400 by 400 pixels. Peripheral blood film:
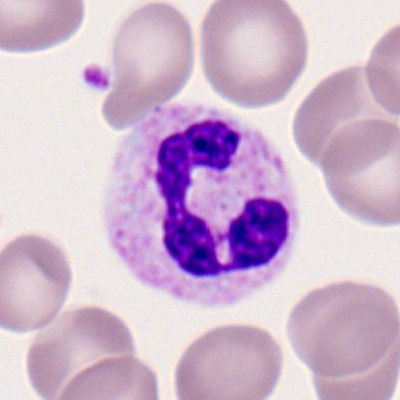

Classification — polymorphonuclear neutrophil.